Bone marrow aspirate smear
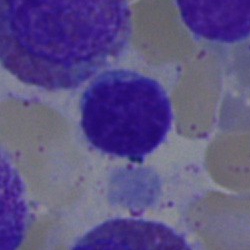

The cell shown is a lymphocyte.